Image size 250×250 · bone marrow smear · single-cell crop
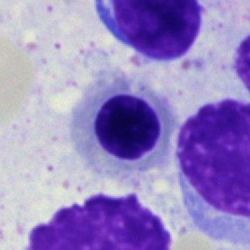 Q: What is shown here?
A: Normoblast.